Image size 250×250; bone marrow aspirate smear
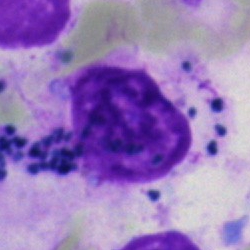 Morphological class = artefact.